Bone marrow aspirate smear · brightfield microscopy, 40× oil immersion: 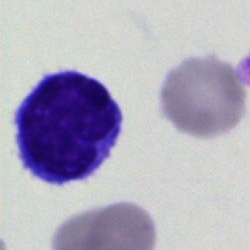
Cell: lymphocyte.